Bone marrow smear: 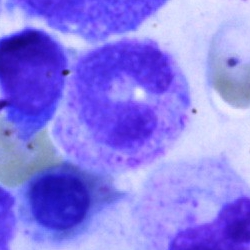

A segmented neutrophil.